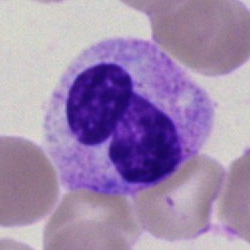

Morphological class — neutrophil (segmented).